Cell of interest centered in the field. Bone marrow aspirate smear:
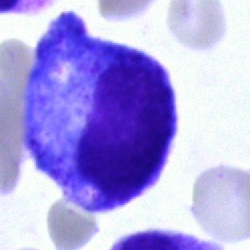
Classification = promyelocyte.